Cell of interest centered in the field. May-Grünwald-Giemsa/Pappenheim stain. Bone marrow aspirate smear — 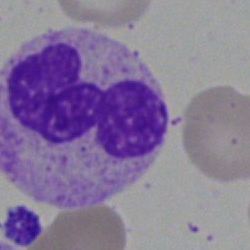Q: What is shown here?
A: It is a neutrophil (segmented).